Bone marrow aspirate smear:
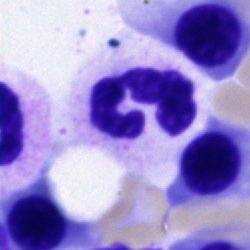
Classification — polymorphonuclear neutrophil.